Bone marrow aspirate smear
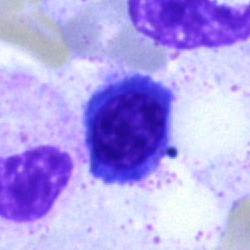The classification is normoblast.